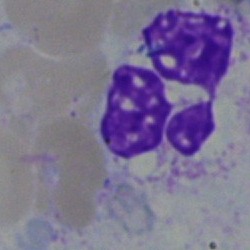

Neutrophil (segmented).